Peripheral blood film
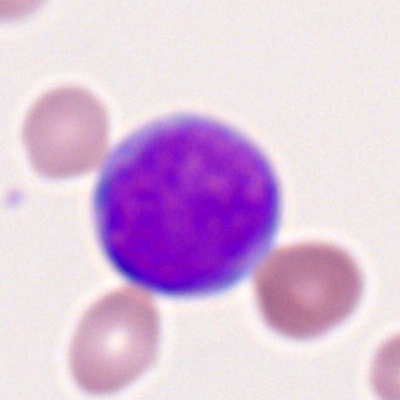
Morphological class = myeloblast.